Bone marrow aspirate smear:
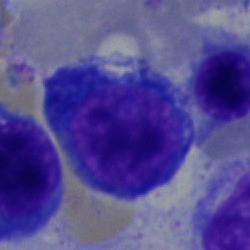

Morphological class = pronormoblast.